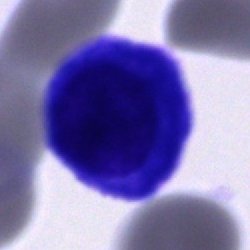The cell shown is a plasmacyte.